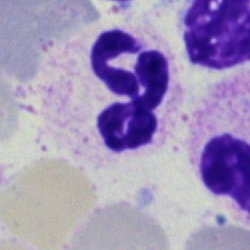
Morphology consistent with a segmented neutrophil.